May-Grünwald-Giemsa stain · bone marrow aspirate smear — 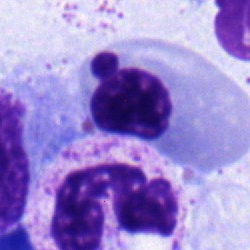

The morphological class is erythroblast.